Bone marrow smear; May-Grünwald-Giemsa/Pappenheim stain; 250 by 250 pixels
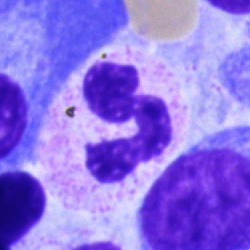Specimen: bone marrow aspirate smear.
Morphological class: segmented neutrophil.
Lineage: myeloid.